Bone marrow smear; 250 by 250 pixels
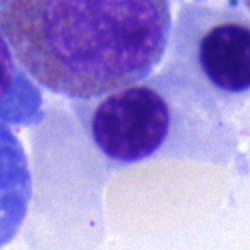 Specimen: bone marrow smear.
Cell type: normoblast.